250×250 px · bone marrow smear:
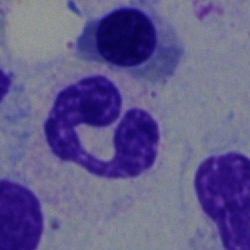
Q: What cell is this?
A: It is a neutrophil (segmented).